Bone marrow aspirate smear:
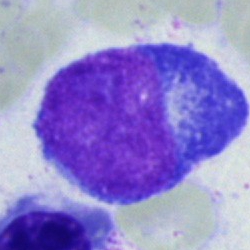This is a blast cell.